MGG-stained. Bone marrow smear: 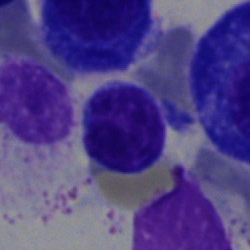

Impression → lymphocyte.